40× objective, oil immersion. Bone marrow smear:
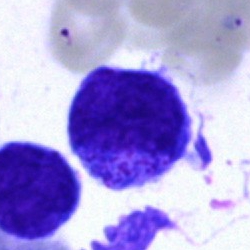Showing a promyelocyte.